May-Grünwald-Giemsa stain. Image size 250×250. Bone marrow aspirate smear — 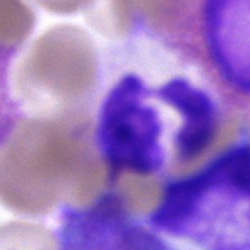

Morphological class — neutrophil (segmented).